Bone marrow aspirate smear; 250×250; Pappenheim-stained:
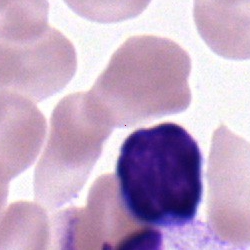 Morphology — lymphocyte.